Brightfield microscopy, 40× oil immersion; bone marrow aspirate smear; cropped around one cell:
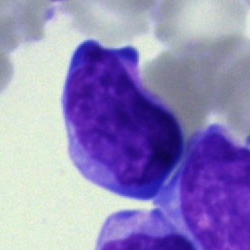

{"cell_type": "blast"}